Peripheral blood smear · cell of interest centered in the field — 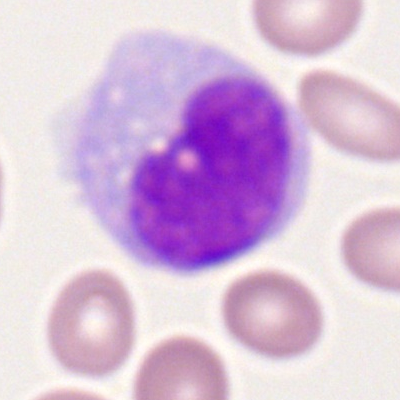

Morphology → monocyte.